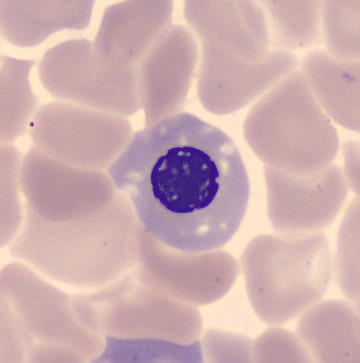
Preparation: MGG stain · cell of interest centered in the field · peripheral blood smear. Q: Which cell type is shown here?
A: This is a nucleated red cell.